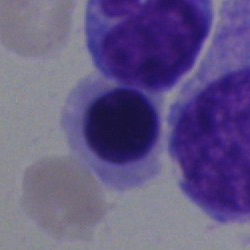 Cell: nucleated red cell.